250 by 250 pixels. Bone marrow aspirate smear: 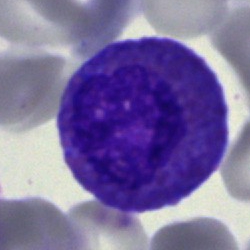

Showing an eosinophilic granulocyte.